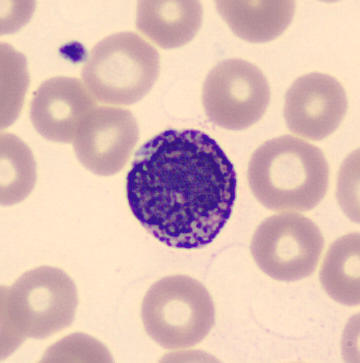

Q: Which cell type is shown here?
A: This is a basophilic granulocyte.

Preparation: Peripheral blood film. 360×363.